Cropped around one cell. Bone marrow aspirate smear
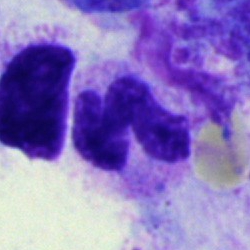

The cell shown is a polymorphonuclear neutrophil.